250 by 250 pixels · bone marrow smear · brightfield microscopy, 40× oil immersion: 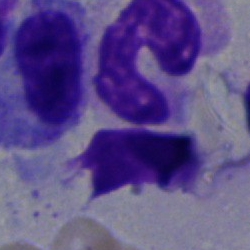

Specimen: bone marrow smear.
Classification: neutrophil (band).